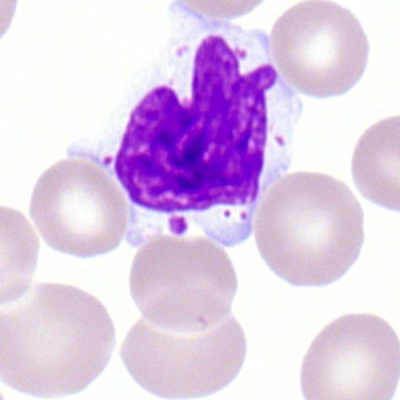
Peripheral blood film, cell at the center — typical lymphocyte.